Bone marrow aspirate smear · 250×250 px: 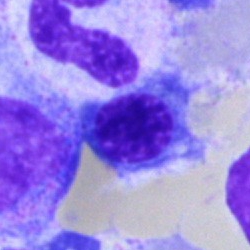

Cell type = erythroblast.